Brightfield microscopy, 40× oil immersion · bone marrow smear · May-Grünwald-Giemsa stain: 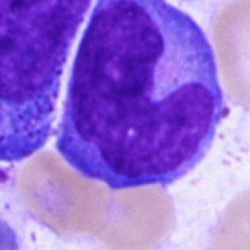Morphology consistent with a monocyte.